Bone marrow aspirate smear:
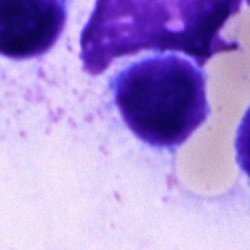The cell is lymphocyte.